Brightfield, 40× oil-immersion objective · bone marrow aspirate smear — 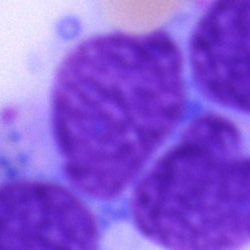
Specimen: bone marrow aspirate smear.
Classification: unidentifiable cell.